Peripheral blood smear:
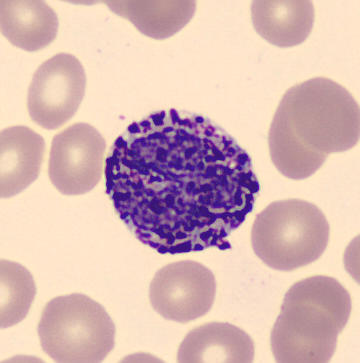 Specimen: peripheral blood smear.
Cell: basophil.